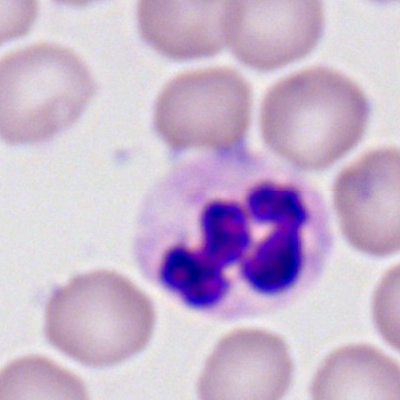 Morphology — neutrophil (segmented).